Bone marrow aspirate smear; 250×250.
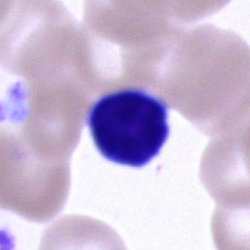
Lymphocyte.